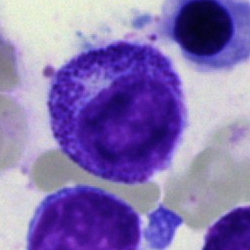Bone marrow aspirate smear, cell at the center — myelocyte.